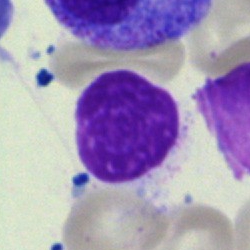

Morphology consistent with an artifact.